Bone marrow smear — 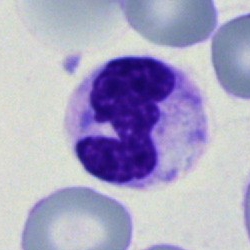The cell shown is a polymorphonuclear neutrophil.